Bone marrow aspirate smear.
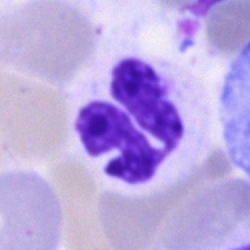 Specimen: bone marrow smear.
Cell type: neutrophil (segmented).
Lineage: myeloid.